Cropped around one cell; bone marrow smear — 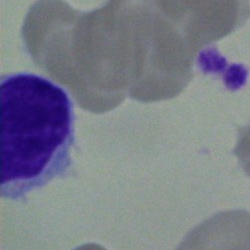{"cell_type": "lymphocyte", "lineage": "lymphoid"}